Brightfield microscopy, 40× oil immersion · bone marrow aspirate smear.
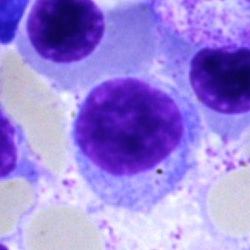Cell: lymphocyte.